Bone marrow smear:
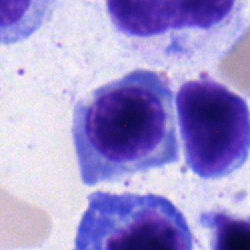 The cell shown is an erythroblast.